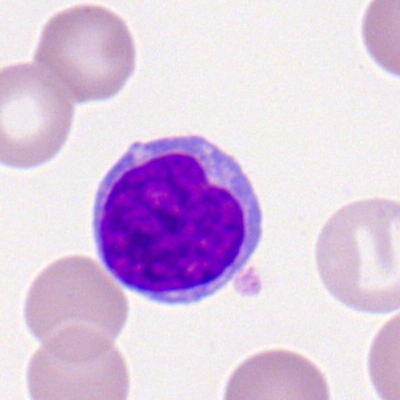 A typical lymphocyte.